Bone marrow smear. Cell of interest centered in the field. Brightfield microscopy, 40× oil immersion:
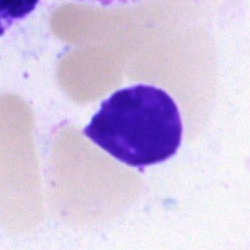Cell type = artifact.